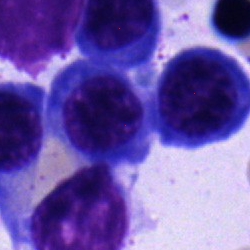 {"cell_type": "nucleated red blood cell"}